Bone marrow aspirate smear: 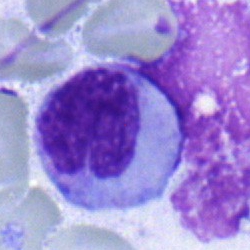

Showing a monocyte.